Bone marrow aspirate smear — 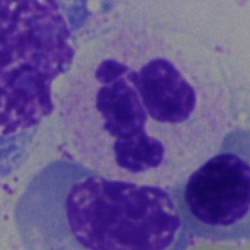

Cell = polymorphonuclear neutrophil.